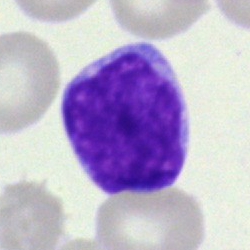Classification — blast.